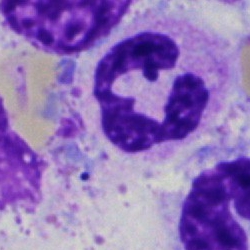

Specimen: bone marrow smear.
Classification: polymorphonuclear neutrophil.
Lineage: myeloid.